Bone marrow smear:
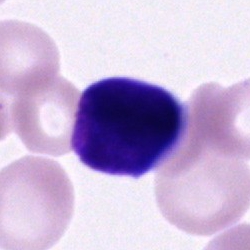
Q: What is shown here?
A: Unidentifiable cell.